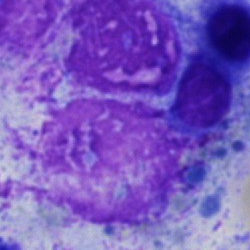

Specimen: bone marrow smear.
Cell: artifact.